Pappenheim-stained; 250 by 250 pixels; bone marrow smear: 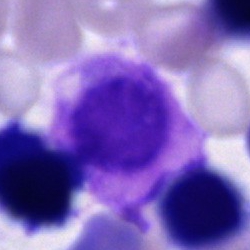

Specimen: bone marrow smear.
Classification: unidentifiable cell.